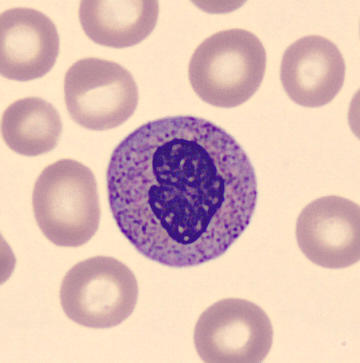
Peripheral blood film · MGG-stained.
Classification = metamyelocyte.